Bone marrow smear:
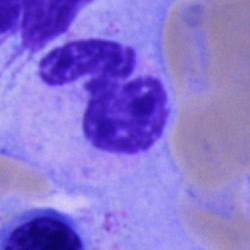Q: What is the morphological classification of this cell?
A: It is a segmented neutrophil.